Bone marrow aspirate smear · 250×250 px: 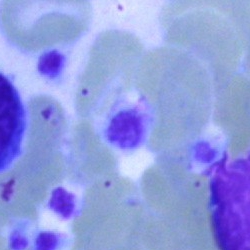Cell at the center identified as an artefact.